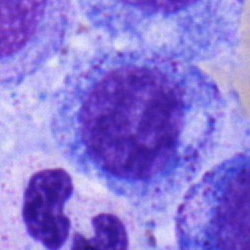
Bone marrow smear showing a myelocyte.